Single-cell crop. Bone marrow aspirate smear — 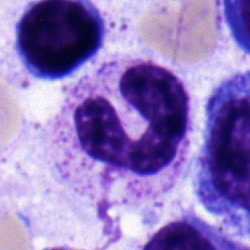The cell type is neutrophil (band).